Bone marrow aspirate smear · 250×250
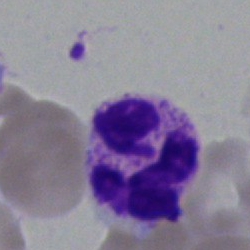
Specimen: bone marrow smear.
Classification: segmented neutrophil.
Lineage: myeloid.